Bone marrow aspirate smear.
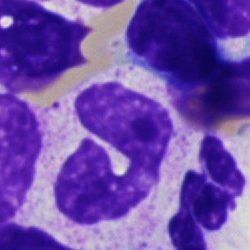 Cell: neutrophil (segmented).